Bone marrow aspirate smear. May-Grünwald-Giemsa stain.
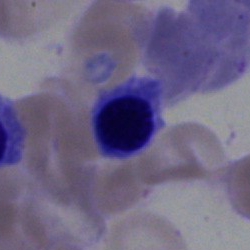 Q: Which cell type is shown here?
A: This is a nucleated red blood cell.